Brightfield microscopy, 40× oil immersion · bone marrow smear
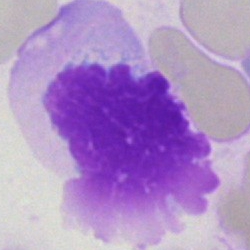
Cell at the center identified as an artifact.